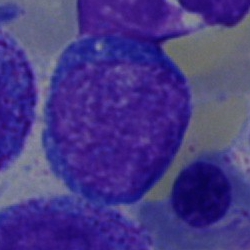Morphology consistent with a proerythroblast.